Bone marrow smear:
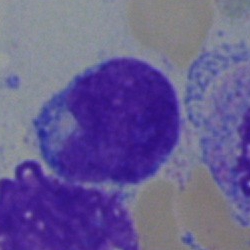

Q: What type of cell is this?
A: Blast.